Bone marrow aspirate smear · Pappenheim-stained · 250 by 250 pixels.
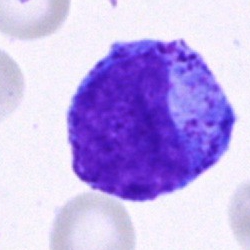Morphological class: progranulocyte.